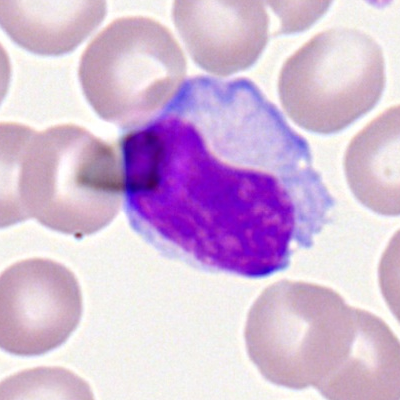
Morphology → typical lymphocyte.